Bone marrow aspirate smear; brightfield, 40× oil-immersion objective: 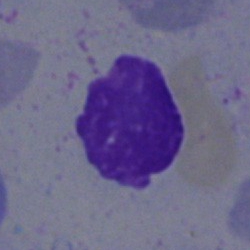 Morphological class = artifact.